Image size 250×250. Pappenheim-stained. Bone marrow aspirate smear — 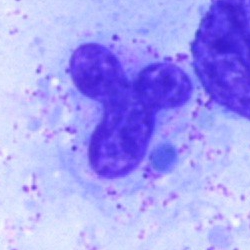Cell type = neutrophil (segmented).